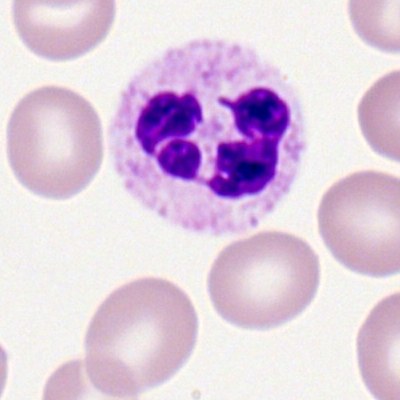Morphology → neutrophil (segmented).